Bone marrow aspirate smear: 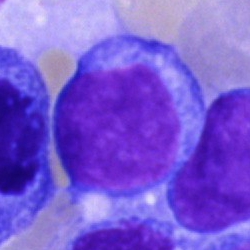

Specimen: bone marrow smear.
Morphological class: progranulocyte.
Lineage: myeloid.